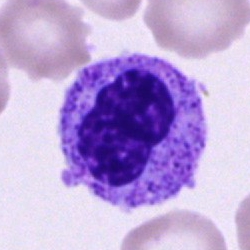Morphological class — metamyelocyte.